Image size 250×250 · bone marrow smear: 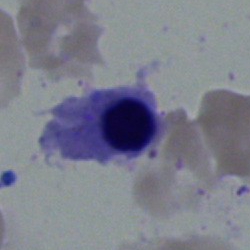 Cell = erythroblast.